Bone marrow aspirate smear. Cell of interest centered in the field. 250×250 px: 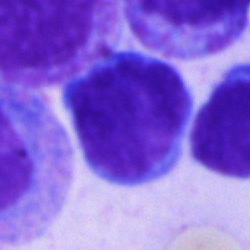Q: What type of cell is this?
A: It is a blast.